Bone marrow smear; Pappenheim-stained:
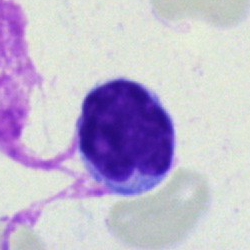

Showing a lymphocyte.